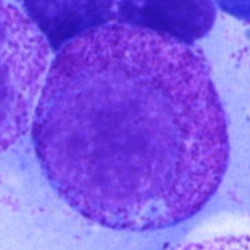
Impression → myelocyte.